Single-cell crop; 40× objective, oil immersion; bone marrow smear: 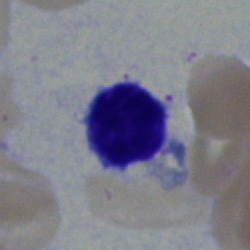Specimen: bone marrow smear.
Cell type: lymphocyte.
Lineage: lymphoid.